Peripheral blood film.
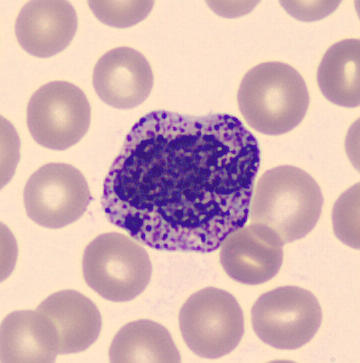

Impression — basophil.